Pappenheim-stained · 40× objective, oil immersion · bone marrow smear:
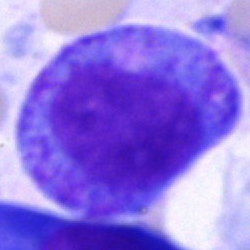
Q: What is the morphological classification of this cell?
A: Promyelocyte.